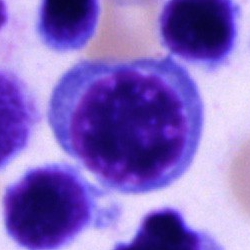Bone marrow aspirate smear, cell at the center — nucleated red cell.